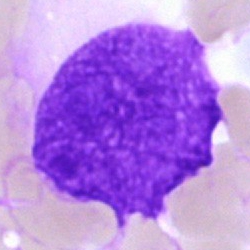Q: What is shown here?
A: It is an artifact.